Bone marrow smear · cell of interest centered in the field — 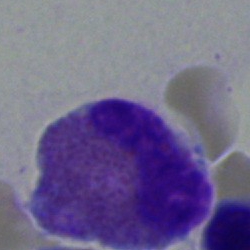
Q: Which cell type is shown here?
A: Eosinophil.